Bone marrow aspirate smear — 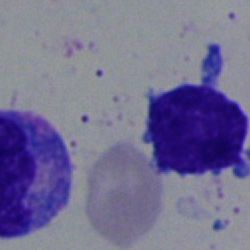

Specimen: bone marrow smear.
Cell type: lymphocyte.
Lineage: lymphoid.